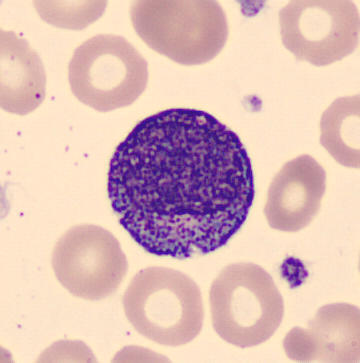
The cell shown is a promyelocyte.